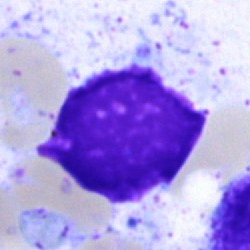Bone marrow aspirate smear, cell at the center — artefact.